Bone marrow smear: 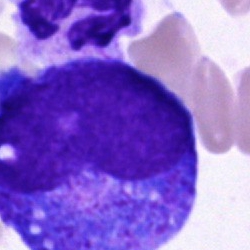
Cell at the center identified as a promyelocyte.